100× oil immersion. Peripheral blood film: 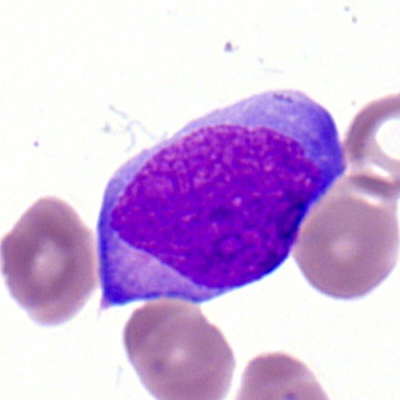
Q: What is the morphological classification of this cell?
A: Myeloblast.